May-Grünwald-Giemsa stain. Bone marrow aspirate smear.
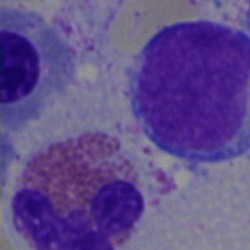Q: What is the morphological classification of this cell?
A: This is an eosinophilic granulocyte.